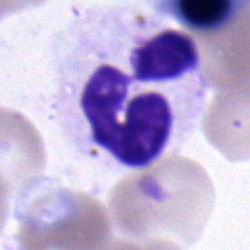 Q: What is shown here?
A: It is a neutrophil (segmented).